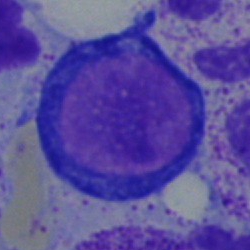 Proerythroblast.